Bone marrow aspirate smear; May-Grünwald-Giemsa stain.
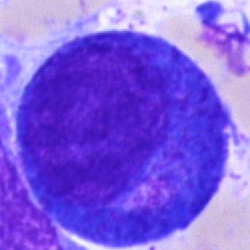

Showing a progranulocyte.